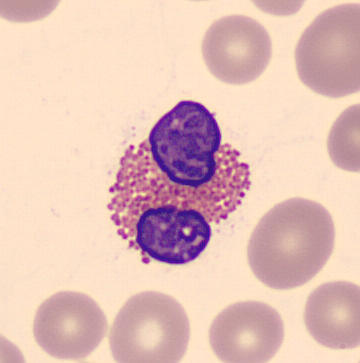Preparation: Peripheral blood film. Morphology consistent with an eosinophilic granulocyte.